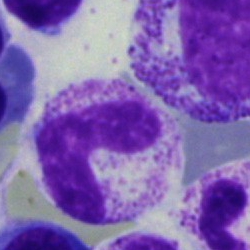 Band-form neutrophil.